Single-cell crop. 40× objective, oil immersion. Bone marrow smear.
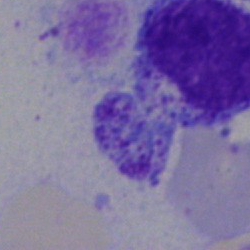Specimen: bone marrow smear.
Cell type: artefact.